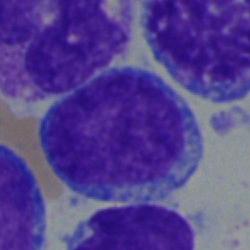

Classification — blast cell.